250×250 px · May-Grünwald-Giemsa/Pappenheim stain · bone marrow smear: 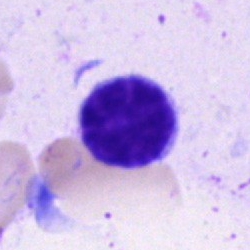

Q: What type of cell is this?
A: This is a lymphocyte.